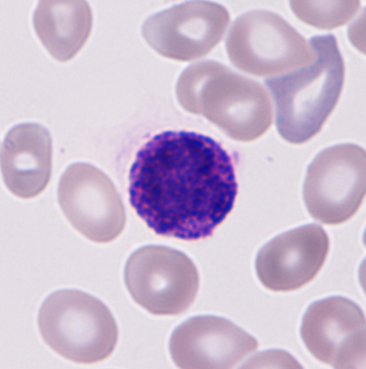 {"cell_type": "basophil", "lineage": "myeloid"}